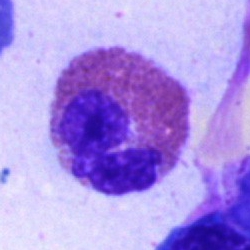

Eosinophil.